Single-cell crop; bone marrow aspirate smear:
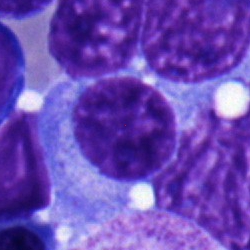Cell type = plasma cell.